Bone marrow smear — 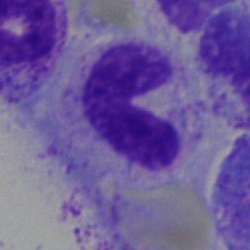

Showing a neutrophil (band).